250 by 250 pixels · May-Grünwald-Giemsa stain · bone marrow smear — 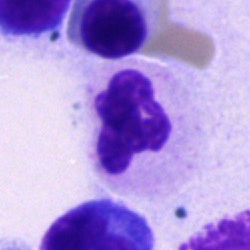Cell type — neutrophil (segmented).